Bone marrow smear · cell of interest centered in the field · 40× objective, oil immersion — 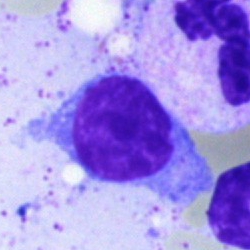Cell at the center identified as a lymphocyte.